Peripheral blood smear. MGG-stained.
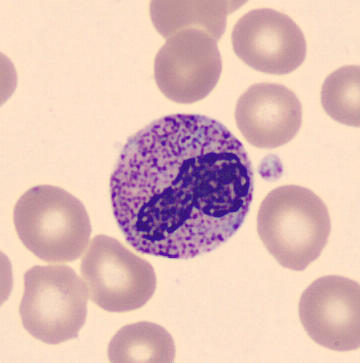

The classification is band neutrophil.